Cropped around one cell; Pappenheim-stained; bone marrow smear
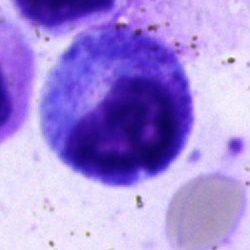 Cell — progranulocyte.